Peripheral blood film
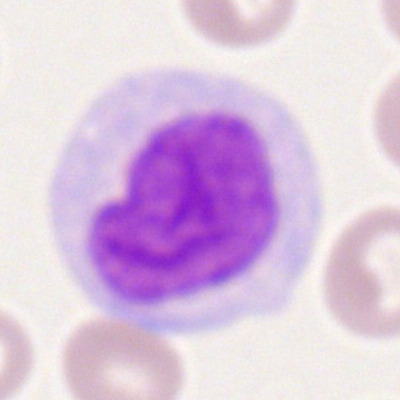 Cell type = monocyte.